250×250. 40× objective, oil immersion. Bone marrow smear.
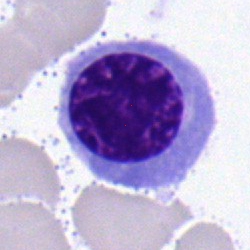
Impression → lymphocyte.